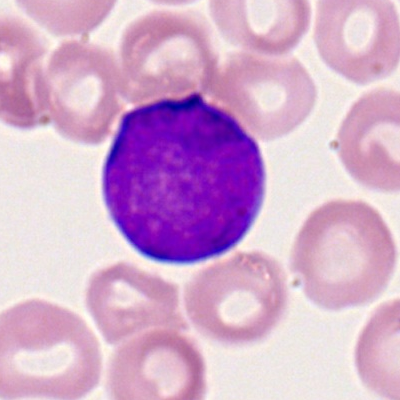 Q: What is shown here?
A: This is a myeloblast.